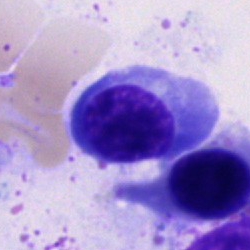
Morphological class: normoblast.